Bone marrow aspirate smear · 250×250 px · single-cell crop.
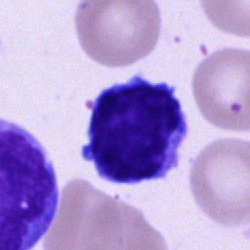
Classification = lymphocyte.